Bone marrow aspirate smear: 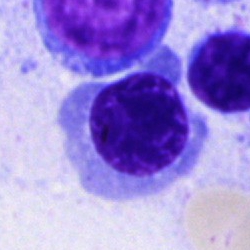 Cell at the center identified as a normoblast.